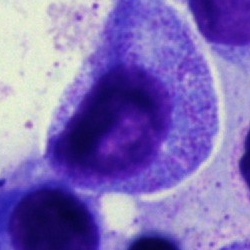 {"cell_type": "myelocyte"}